Bone marrow aspirate smear · cropped around one cell:
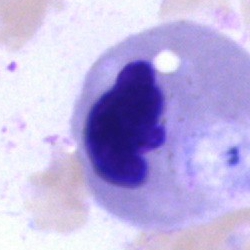A nucleated red cell.